Bone marrow aspirate smear; image size 250×250 — 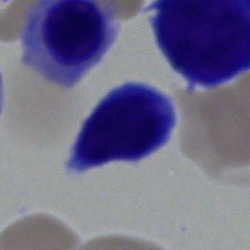Cell type = lymphocyte.